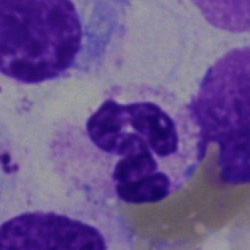
Q: What is the morphological classification of this cell?
A: A neutrophil (segmented).